Peripheral blood film — 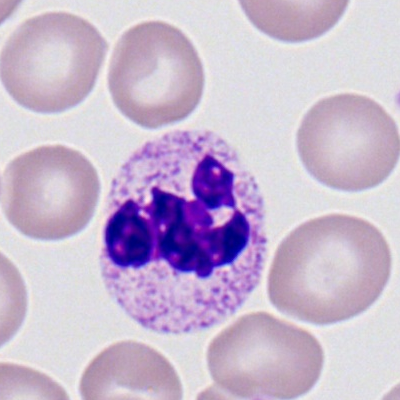 A polymorphonuclear neutrophil.